Bone marrow aspirate smear.
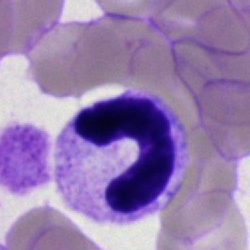Cell type = stab cell.